Bone marrow smear — 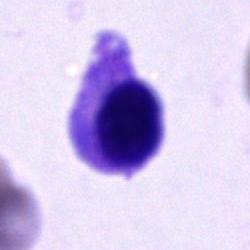An unidentifiable cell.